Bone marrow aspirate smear.
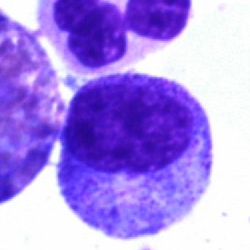
Classification: promyelocyte.